250 by 250 pixels · bone marrow smear — 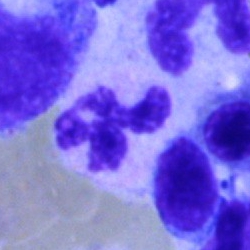Showing a polymorphonuclear neutrophil.